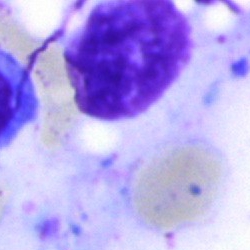Specimen: bone marrow smear.
Classification: artifact.